Bone marrow aspirate smear:
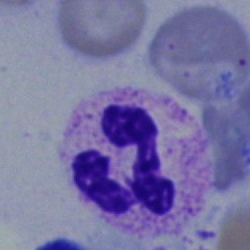Morphology — neutrophil (segmented).